Bone marrow aspirate smear:
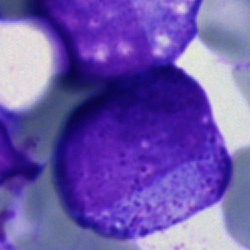 Blast.